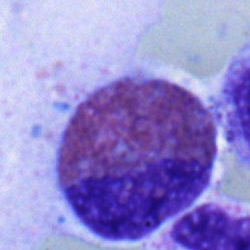 Showing an eosinophilic granulocyte.